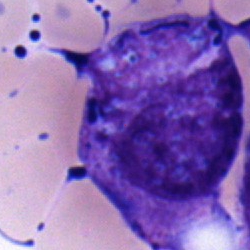

Specimen: bone marrow smear.
Classification: blast.